Bone marrow aspirate smear.
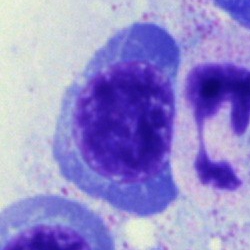 Cell type: erythroblast.